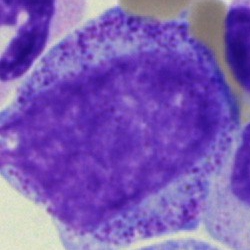 Impression → promyelocyte.